Bone marrow aspirate smear — 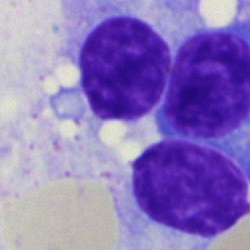

Specimen: bone marrow aspirate smear.
Cell type: lymphocyte.
Lineage: lymphoid.